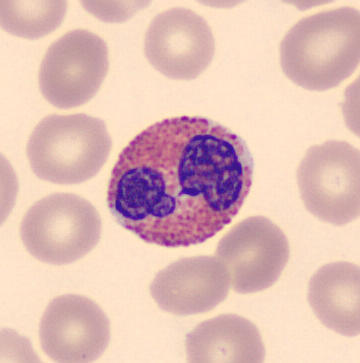From a peripheral blood smear: an eosinophilic granulocyte.